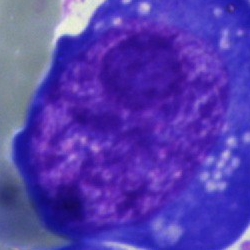 Impression — blast cell.